Bone marrow smear:
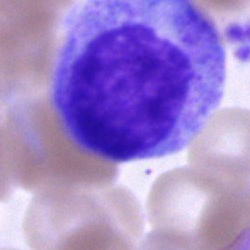
Q: What cell is this?
A: Promyelocyte.